Bone marrow smear.
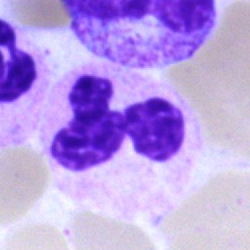Segmented neutrophil.